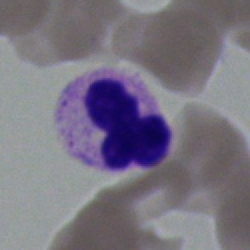
Q: What type of cell is this?
A: This is a segmented neutrophil.